Bone marrow smear · cell of interest centered in the field: 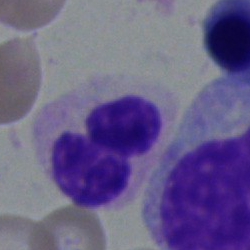

This is a polymorphonuclear neutrophil.